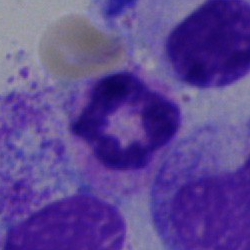Specimen: bone marrow smear.
Cell type: segmented neutrophil.
Lineage: myeloid.